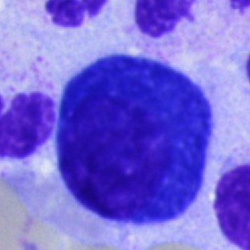

Bone marrow aspirate smear, cell at the center — plasmacyte.